Bone marrow aspirate smear
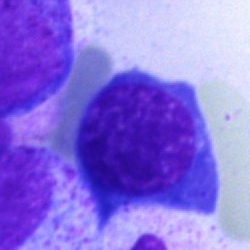
This is an erythroblast.